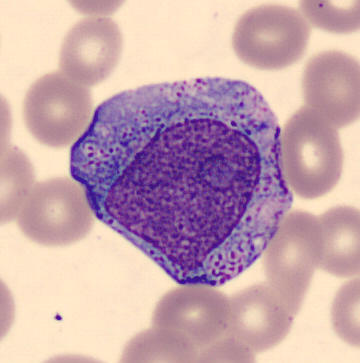Impression — promyelocyte.